Field centered on one cell. Bone marrow aspirate smear — 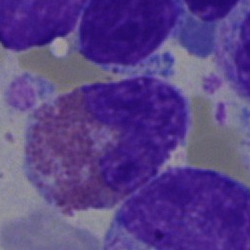
{"cell_type": "eosinophil"}